Bone marrow smear; May-Grünwald-Giemsa stain; cell of interest centered in the field.
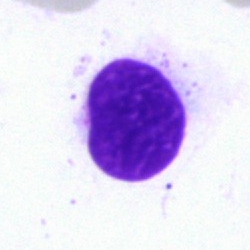

Impression → artifact.